Bone marrow aspirate smear
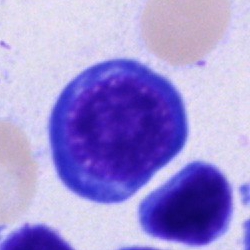 This is a nucleated red blood cell.